Bone marrow smear: 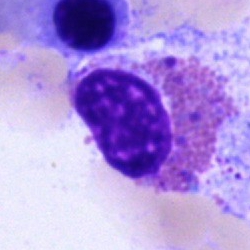Q: Which cell type is shown here?
A: Eosinophil.